Field centered on one cell · bone marrow aspirate smear: 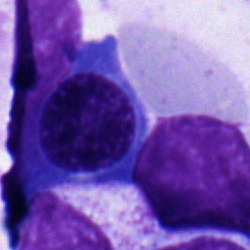The cell shown is an erythroblast.